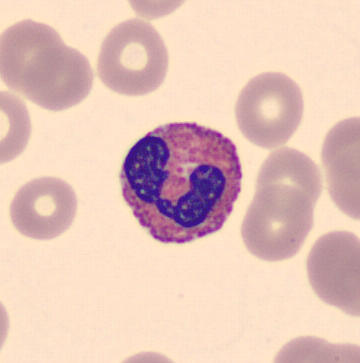Cell: eosinophil.